Bone marrow aspirate smear. Brightfield, 40× oil-immersion objective. Image size 250×250
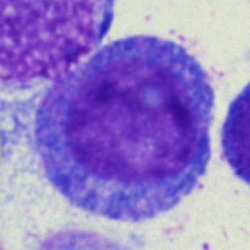Classification — promyelocyte.